Bone marrow aspirate smear:
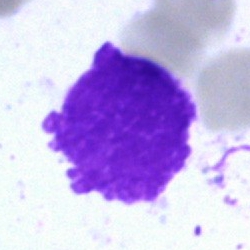 Impression — artefact.